Bone marrow smear
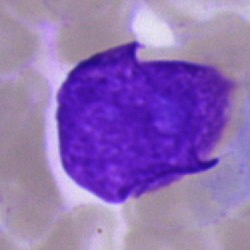

{"cell_type": "artifact"}